Brightfield, 40× oil-immersion objective. Bone marrow smear.
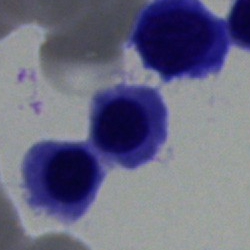Classification — nucleated red cell.